Bone marrow smear — 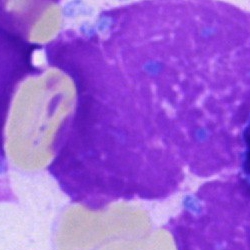
Q: What is shown here?
A: An artifact.